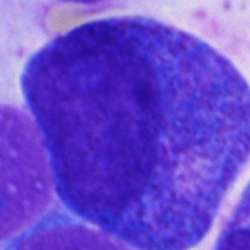 Q: What is shown here?
A: It is a progranulocyte.